Bone marrow aspirate smear
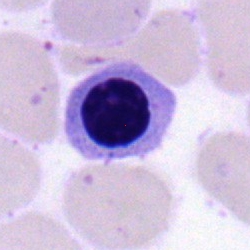
Cell at the center identified as a normoblast.